Bone marrow smear — 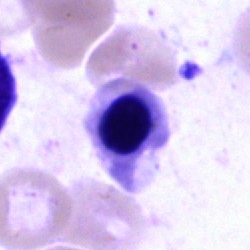

Specimen: bone marrow aspirate smear.
Cell: normoblast.